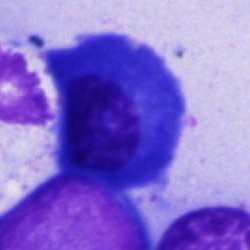

This is a plasma cell.